Bone marrow smear: 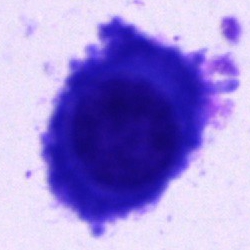Impression — plasma cell.